MGG-stained; bone marrow aspirate smear; 250 by 250 pixels:
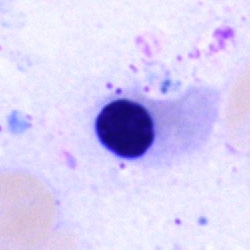Q: Which cell type is shown here?
A: It is a normoblast.